Field centered on one cell. 250×250. Bone marrow smear:
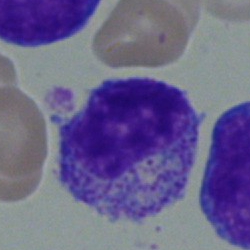
Q: Which cell type is shown here?
A: This is a myelocyte.